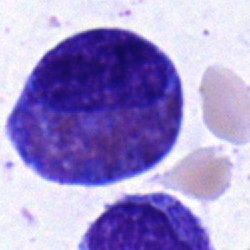

Specimen: bone marrow aspirate smear.
Cell type: eosinophilic granulocyte.